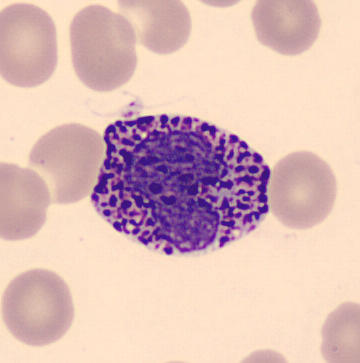Specimen: peripheral blood smear.
Cell type: basophilic granulocyte.
Lineage: myeloid.